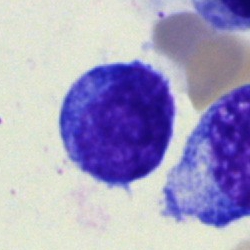
Single-cell crop from a bone marrow smear: lymphocyte.